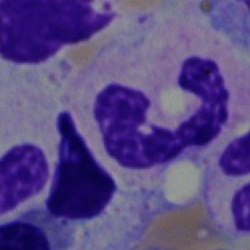 Showing a band-form neutrophil.